Bone marrow smear: 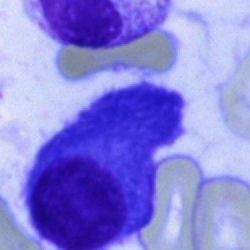 The cell shown is a plasmacyte.